Bone marrow smear — 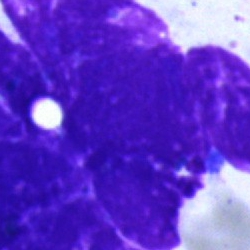
Specimen: bone marrow aspirate smear.
Classification: artifact.